Bone marrow aspirate smear; 250×250 px
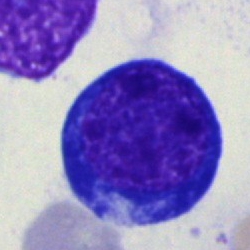
Cell: nucleated red cell.